Bone marrow smear.
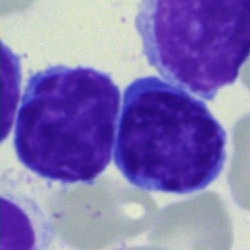 A lymphocyte.